Bone marrow smear: 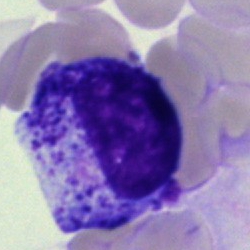Showing a promyelocyte.